Bone marrow aspirate smear
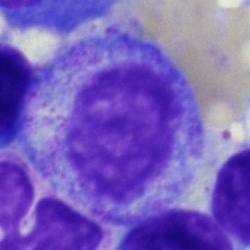
This is a myelocyte.